Brightfield, 40× oil-immersion objective. Bone marrow smear
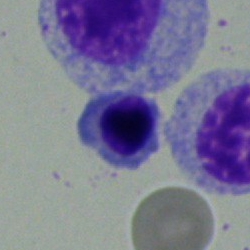

The cell shown is a normoblast.